Bone marrow smear.
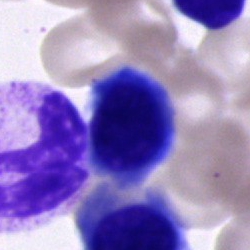 The classification is unidentifiable cell.